Peripheral blood smear — 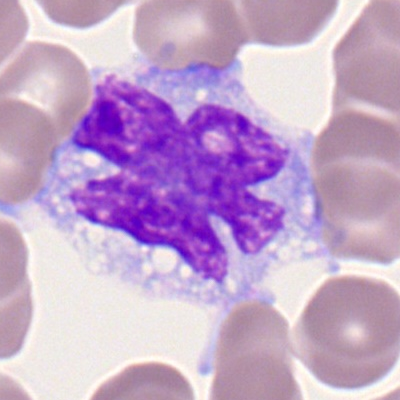
Morphology → monocyte.